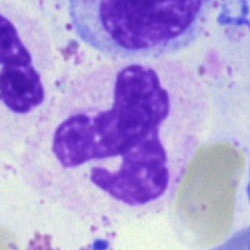Bone marrow aspirate smear, cell at the center — segmented neutrophil.